Bone marrow aspirate smear
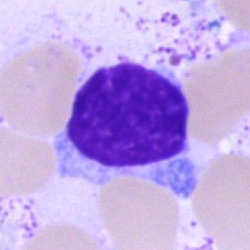

Morphological class: lymphocyte.